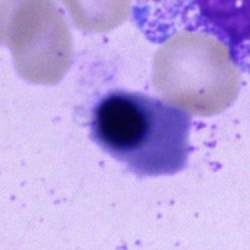

The classification is erythroblast.